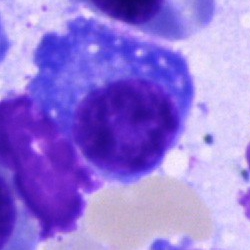
The classification is plasmacyte.